Peripheral blood film; field centered on one cell:
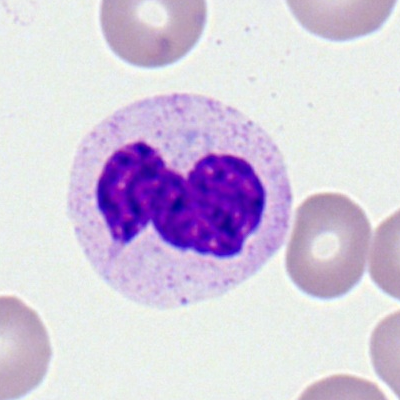
Cell at the center identified as a segmented neutrophil.